Romanowsky-stained. Peripheral blood film
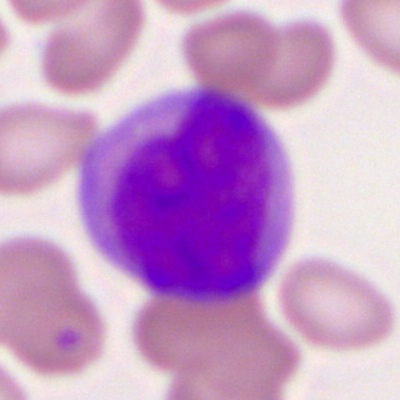 Q: What type of cell is this?
A: This is a myeloblast.